Bone marrow aspirate smear; 40× objective, oil immersion: 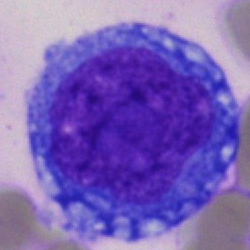
{"cell_type": "blast"}